40× oil immersion. Cropped around one cell. Bone marrow smear
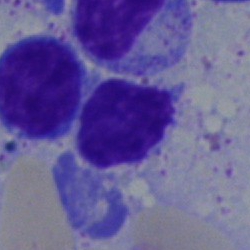 Morphological class = lymphocyte.